Bone marrow smear · single-cell crop · MGG-stained
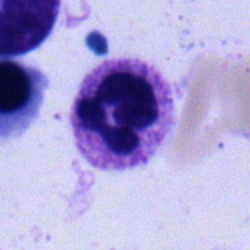Neutrophil (segmented).